May-Grünwald-Giemsa stain. Bone marrow aspirate smear
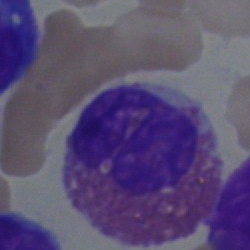Cell: eosinophilic granulocyte.